250 by 250 pixels. Field centered on one cell. Bone marrow smear: 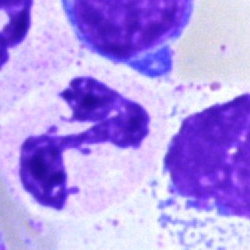
A neutrophil (segmented).